250×250 · cell of interest centered in the field · bone marrow smear.
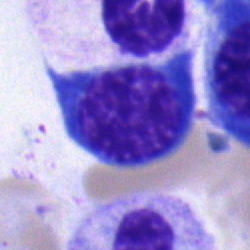

Q: Which cell type is shown here?
A: Normoblast.